Bone marrow smear — 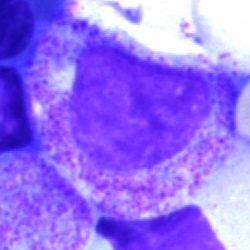 {"cell_type": "myelocyte", "lineage": "myeloid"}